Bone marrow aspirate smear.
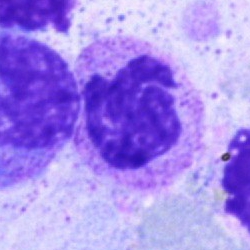

Morphological class — segmented neutrophil.